Bone marrow smear
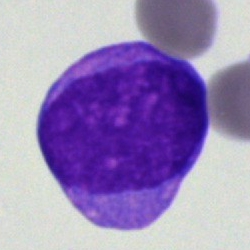

Showing a blast cell.